Bone marrow smear
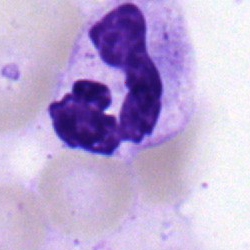{"cell_type": "neutrophil (segmented)", "lineage": "myeloid"}